Image size 250×250; bone marrow smear — 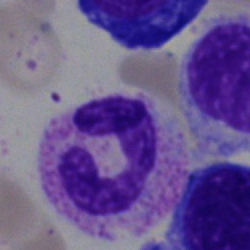
A segmented neutrophil.